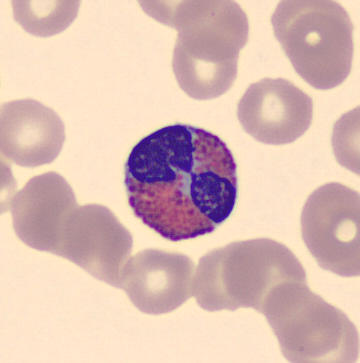

Acquisition: May Grünwald-Giemsa stain; peripheral blood film; 360 by 363 pixels.

Identified as an eosinophilic granulocyte.